Brightfield, 40× oil-immersion objective · bone marrow aspirate smear: 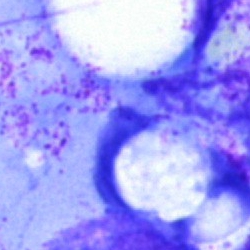 Impression — artefact.